Brightfield, 40× oil-immersion objective · bone marrow aspirate smear: 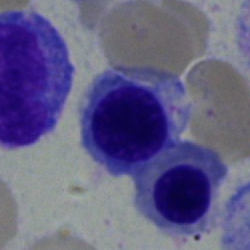 A nucleated red cell.